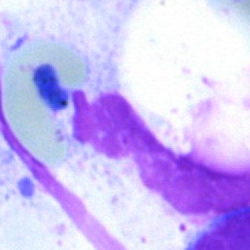

Artifact.